Bone marrow smear: 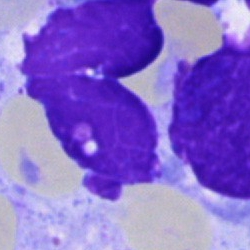

Specimen: bone marrow aspirate smear.
Classification: artifact.